May-Grünwald-Giemsa stain. Brightfield microscopy, 40× oil immersion. Bone marrow aspirate smear.
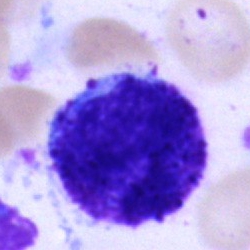
The cell is basophilic granulocyte.